Bone marrow smear — 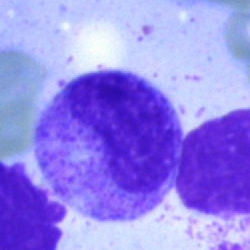 The cell shown is a metamyelocyte.